Bone marrow smear — 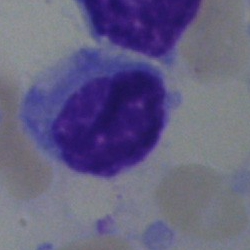 Classification: hairy cell.